Bone marrow aspirate smear; 40× oil immersion: 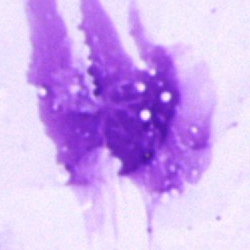Specimen: bone marrow smear.
Cell: artifact.